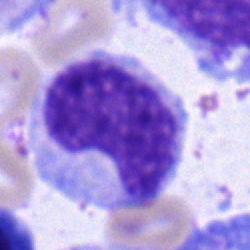 Q: Identify the cell.
A: Metamyelocyte.